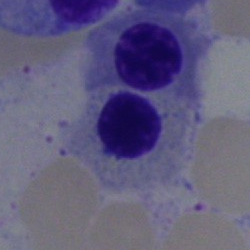

Impression — erythroblast.